Bone marrow aspirate smear — 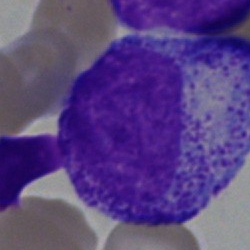 Impression → promyelocyte.